Bone marrow aspirate smear — 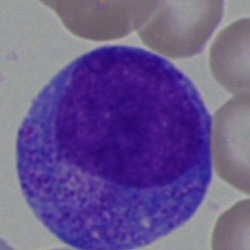

Specimen: bone marrow smear.
Morphological class: promyelocyte.
Lineage: myeloid.